Bone marrow smear.
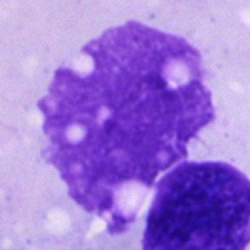Cell = artefact.